Bone marrow aspirate smear — 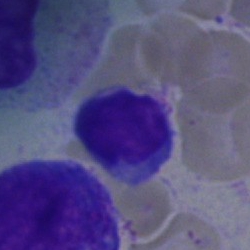
Impression — lymphocyte.